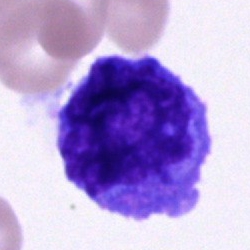

Bone marrow aspirate smear, cell at the center — unidentifiable cell.